Bone marrow aspirate smear.
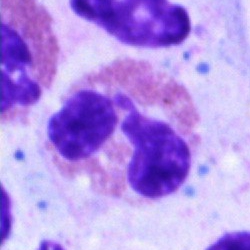 Q: What type of cell is this?
A: Eosinophilic granulocyte.